Bone marrow aspirate smear · 250×250: 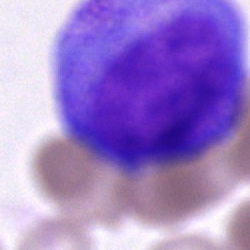 Cell type — promyelocyte.